Bone marrow aspirate smear · 250×250 px · MGG-stained
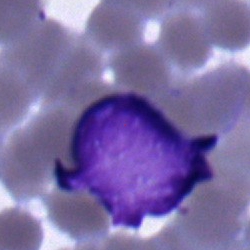
Morphological class = blast.